Bone marrow aspirate smear: 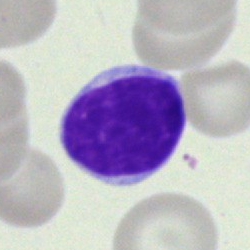
This is a lymphocyte.